May-Grünwald-Giemsa/Pappenheim stain. Bone marrow aspirate smear.
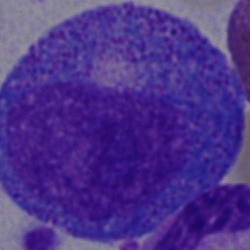
The cell shown is a promyelocyte.